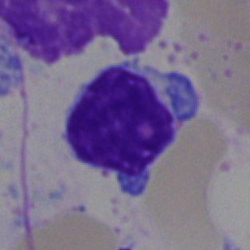
Q: What is shown here?
A: A lymphocyte.